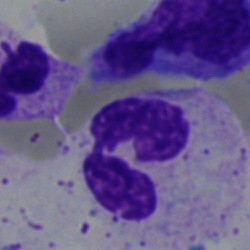Morphology consistent with a polymorphonuclear neutrophil.